Cell of interest centered in the field; bone marrow smear.
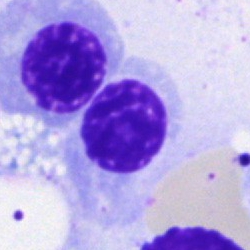 Cell type = erythroblast.